Bone marrow aspirate smear: 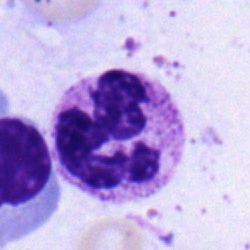 The cell shown is a neutrophil (segmented).